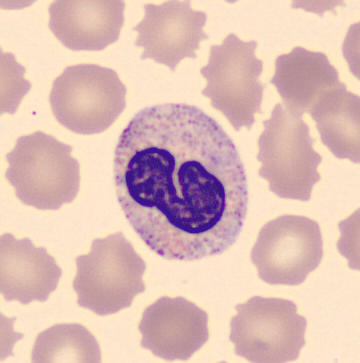

Image: Peripheral blood smear; imaged on a CellaVision DM96 analyser; image size 360×363.
Morphological class = neutrophil (band).